Brightfield, 40× oil-immersion objective; bone marrow smear; field centered on one cell: 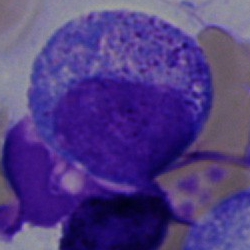

Showing a promyelocyte.